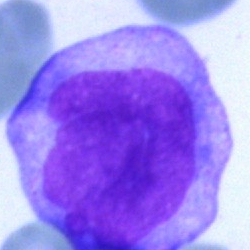

The morphological class is blast.